Bone marrow smear: 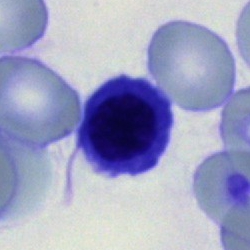

Cell: erythroblast.